Bone marrow aspirate smear; May-Grünwald-Giemsa/Pappenheim stain:
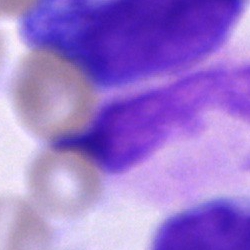
Showing an unidentifiable cell.